Pappenheim-stained. Bone marrow smear:
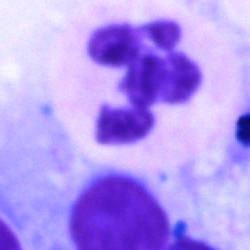Specimen: bone marrow smear.
Morphological class: segmented neutrophil.
Lineage: myeloid.